Bone marrow smear · 250×250 px — 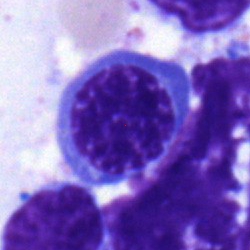

A nucleated red blood cell.